Bone marrow aspirate smear; brightfield microscopy, 40× oil immersion; May-Grünwald-Giemsa stain.
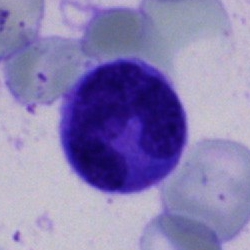Morphology — monocyte.